Peripheral blood film
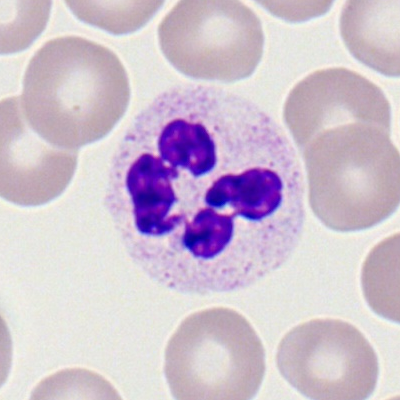
A polymorphonuclear neutrophil.